Bone marrow aspirate smear.
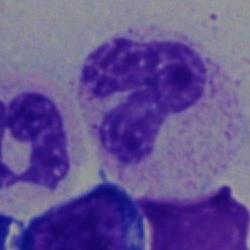

This is a polymorphonuclear neutrophil.